Bone marrow aspirate smear · field centered on one cell — 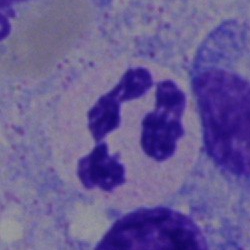Showing a neutrophil (segmented).